Bone marrow smear:
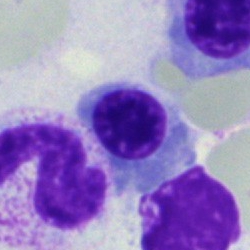

Classification = nucleated red blood cell.